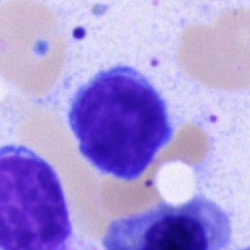Classification: lymphocyte.